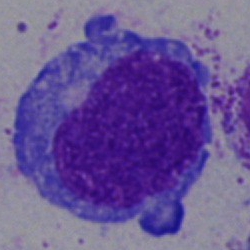
{"cell_type": "progranulocyte"}